Bone marrow smear — 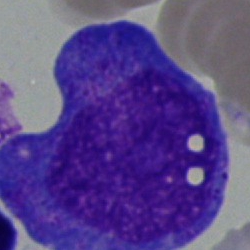Cell type: promyelocyte.